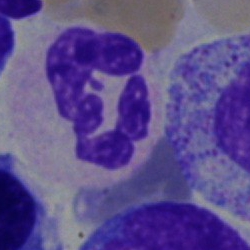A polymorphonuclear neutrophil on a bone marrow smear.